40× objective, oil immersion; bone marrow smear: 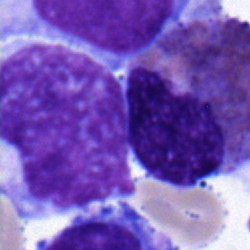
Morphological class = metamyelocyte.